May-Grünwald-Giemsa/Pappenheim stain. Bone marrow smear.
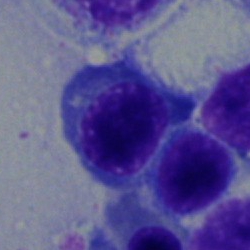

Q: What is shown here?
A: It is a nucleated red cell.